Romanowsky stain · peripheral blood film · brightfield, 100× oil-immersion objective:
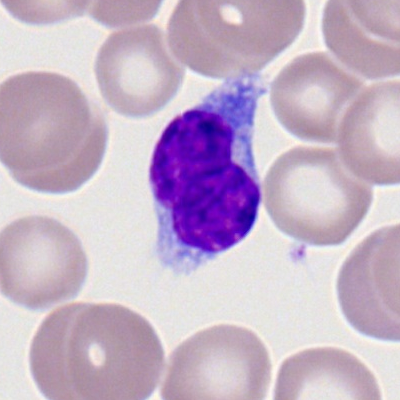Cell at the center identified as a typical lymphocyte.